Bone marrow aspirate smear — 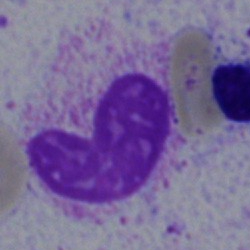Showing a stab cell.